Bone marrow aspirate smear: 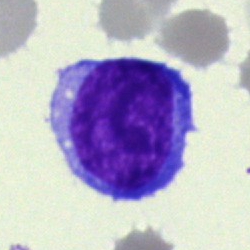Q: Identify the cell.
A: This is a lymphocyte.